Bone marrow smear; May-Grünwald-Giemsa/Pappenheim stain — 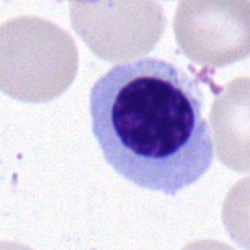

Q: What type of cell is this?
A: A nucleated red cell.